Single-cell crop; bone marrow aspirate smear.
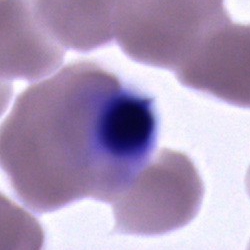 This is an unidentifiable cell.